Bone marrow aspirate smear.
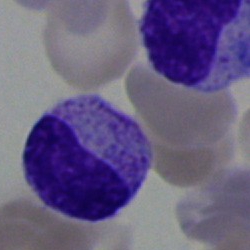Cell type — metamyelocyte.